Bone marrow aspirate smear — 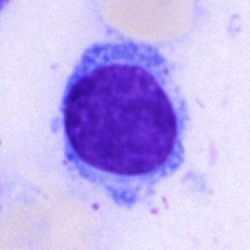
Morphology — lymphocyte.